Bone marrow smear — 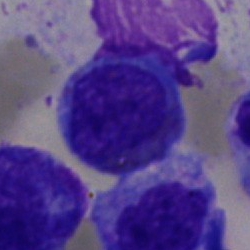
The cell shown is a blast.